Romanowsky-stained; 400 by 400 pixels; peripheral blood film:
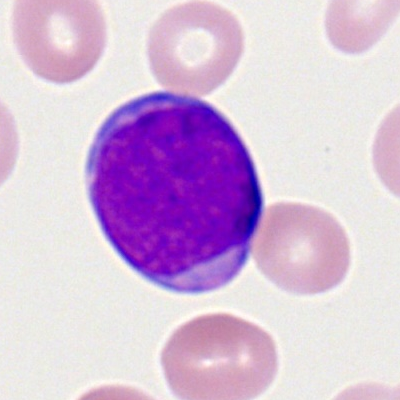

A myeloblast.